Bone marrow smear:
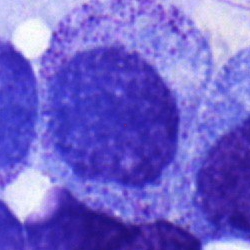
Cell at the center identified as a myelocyte.